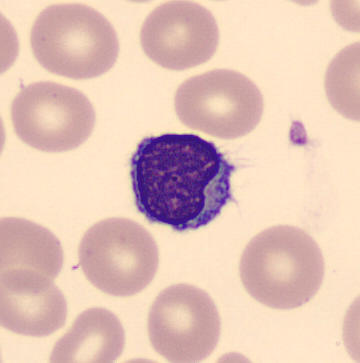

{"cell_type": "lymphocyte"}